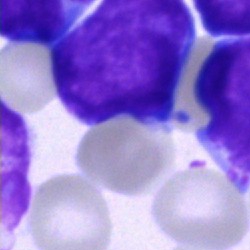
Q: What is shown here?
A: Blast.